Bone marrow smear · MGG-stained.
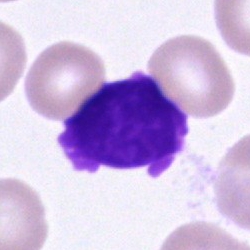

The cell shown is an artefact.